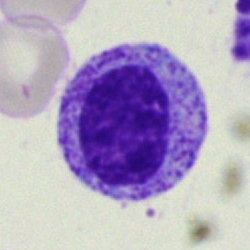

Impression — myelocyte.